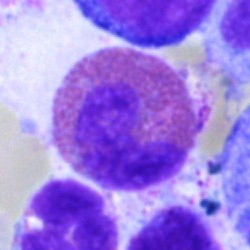

An eosinophilic granulocyte.